Bone marrow aspirate smear. Field centered on one cell — 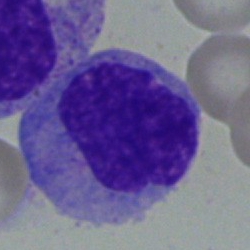

The morphological class is monocyte.